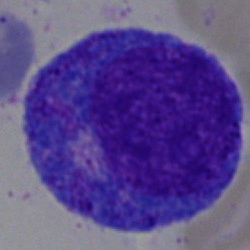 Morphological class — promyelocyte.